250 by 250 pixels. Bone marrow aspirate smear. Field centered on one cell
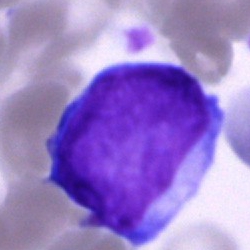
Morphology consistent with a blast cell.